Bone marrow smear
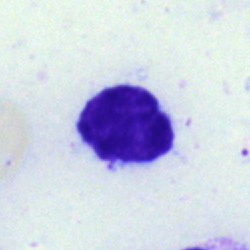Morphology consistent with a lymphocyte.